Pappenheim-stained · bone marrow aspirate smear
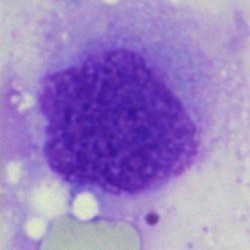Specimen: bone marrow smear.
Cell type: artifact.